Bone marrow smear:
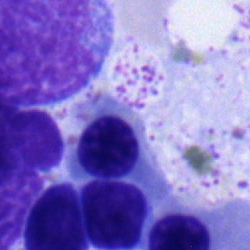
Morphology — normoblast.